Bone marrow smear; 250×250 px
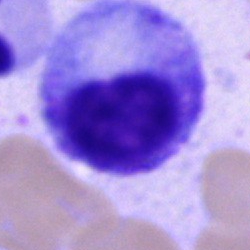

Cell at the center identified as a progranulocyte.